Bone marrow aspirate smear:
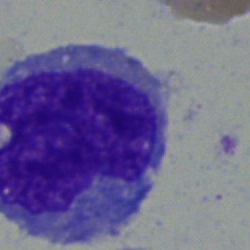

Classification — monocyte.